Bone marrow aspirate smear · image size 250×250: 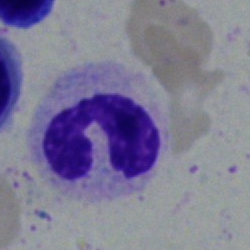Classification — band neutrophil.